250 by 250 pixels. Bone marrow aspirate smear: 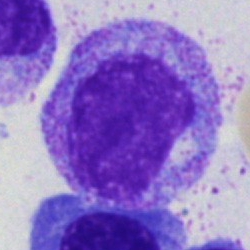

Showing a progranulocyte.